Peripheral blood film; Romanowsky stain; 400×400: 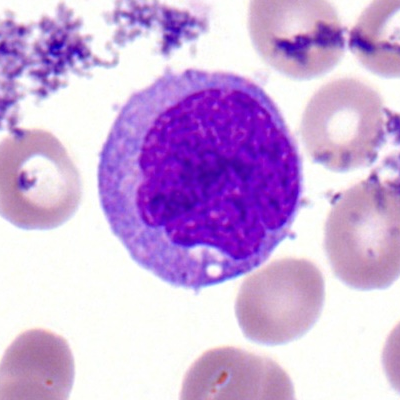

Cell at the center identified as a monocyte.